Bone marrow smear — 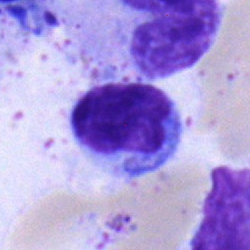Morphology → lymphocyte.